Bone marrow smear.
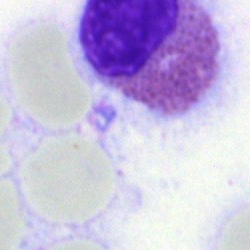

Q: What cell is this?
A: This is an eosinophil.